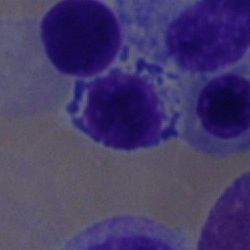{"cell_type": "erythroblast", "lineage": "erythroid"}